Bone marrow smear.
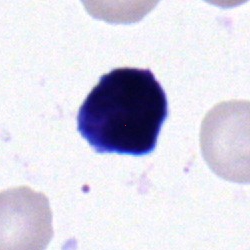Specimen: bone marrow aspirate smear.
Classification: lymphocyte.
Lineage: lymphoid.